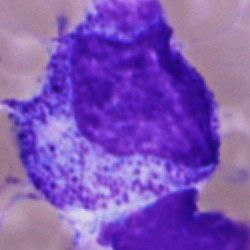
Morphology → promyelocyte.